Bone marrow smear.
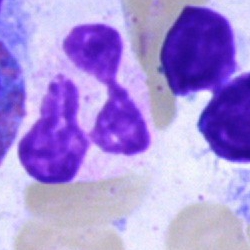 The morphological class is polymorphonuclear neutrophil.